Bone marrow smear. Brightfield, 40× oil-immersion objective:
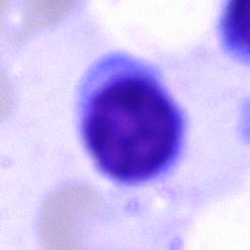 Cell at the center identified as a lymphocyte.